250×250 · bone marrow smear.
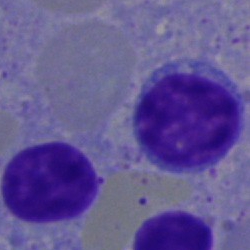

Q: What is shown here?
A: Lymphocyte.